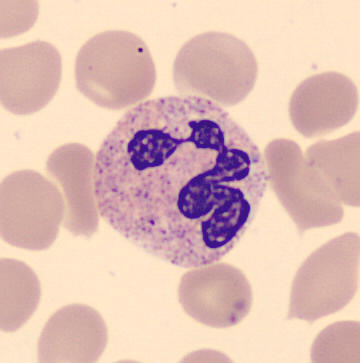Preparation: Automated cell imaging (CellaVision DM96) · peripheral blood smear. Morphology consistent with a polymorphonuclear neutrophil.